Bone marrow aspirate smear.
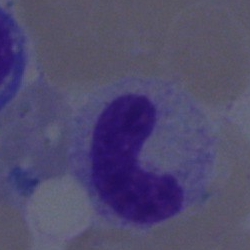 Cell = neutrophil (band).